Bone marrow aspirate smear:
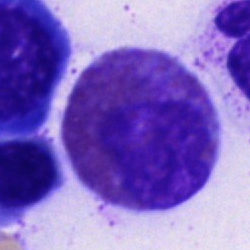
Classification — eosinophil.